Peripheral blood smear
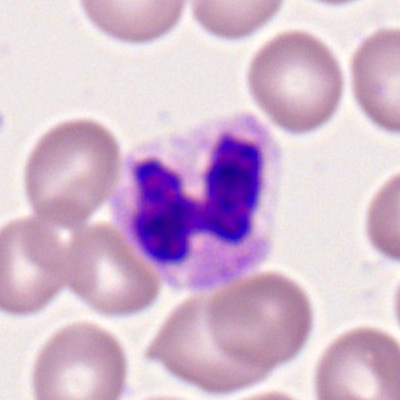{"cell_type": "segmented neutrophil"}